250×250 px; bone marrow aspirate smear: 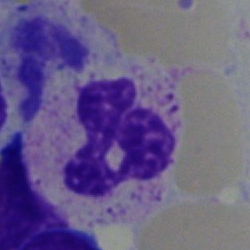 Impression → segmented neutrophil.